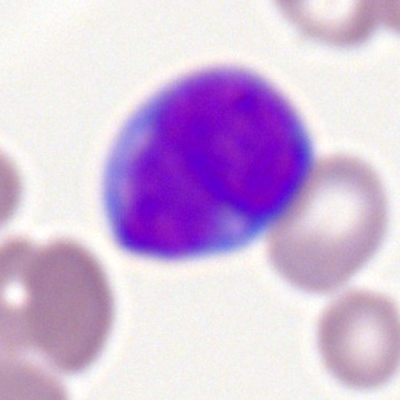A myeloid blast.